Bone marrow smear · 40× objective, oil immersion
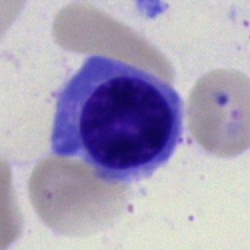

{"cell_type": "normoblast"}